Bone marrow aspirate smear; cell of interest centered in the field — 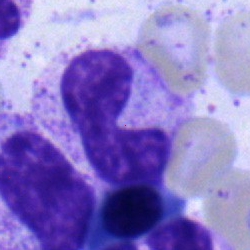 The cell is neutrophil (band).